Bone marrow smear.
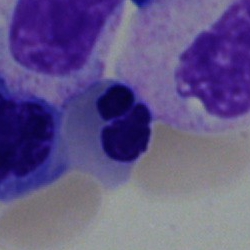

{"cell_type": "normoblast", "lineage": "erythroid"}